250×250; bone marrow aspirate smear; Pappenheim-stained: 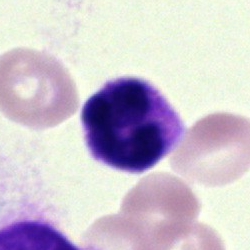
An artifact.